Bone marrow smear
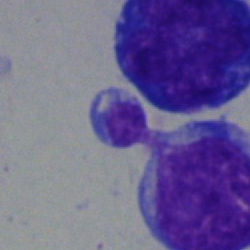 Q: Identify the cell.
A: This is a blast.